Bone marrow smear.
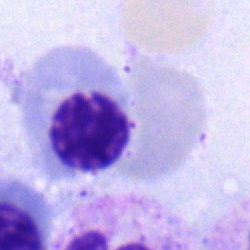

Morphology → normoblast.